Bone marrow smear; May-Grünwald-Giemsa stain — 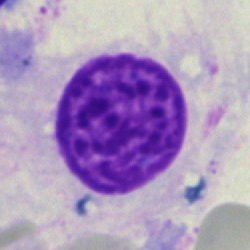Cell at the center identified as an artifact.